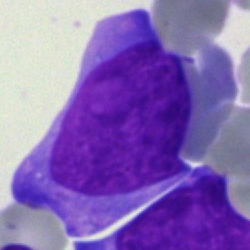
Q: Which cell type is shown here?
A: Blast cell.